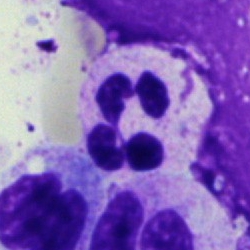 Q: What is shown here?
A: Segmented neutrophil.